Bone marrow smear. 250×250 px: 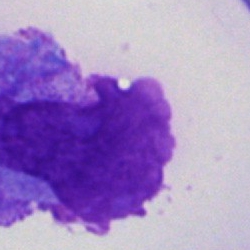This is an artifact.